Field centered on one cell; bone marrow smear; brightfield microscopy, 40× oil immersion: 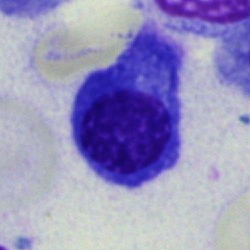
A plasmacyte.